Bone marrow smear:
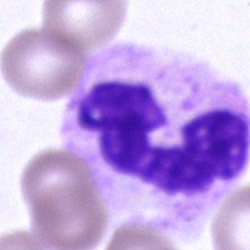
Morphological class — segmented neutrophil.